Bone marrow aspirate smear — 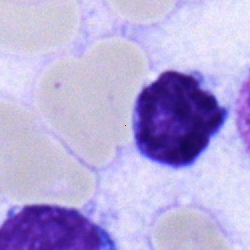
Q: What is the morphological classification of this cell?
A: Lymphocyte.